Bone marrow smear · 250×250.
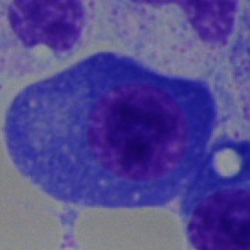 A plasma cell.